40× objective, oil immersion; bone marrow smear: 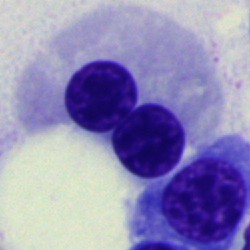
This is a normoblast.